Bone marrow aspirate smear.
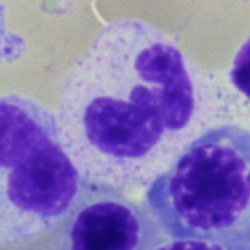
Q: What type of cell is this?
A: This is a neutrophil (segmented).